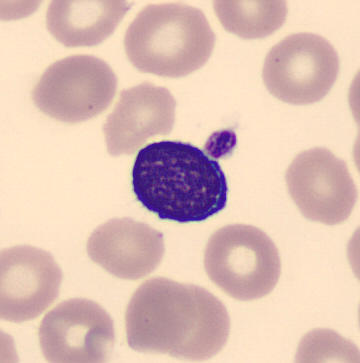 Cell: lymphocyte.

Preparation: May-Grünwald-Giemsa-stained; single-cell crop; peripheral blood smear.